Bone marrow smear.
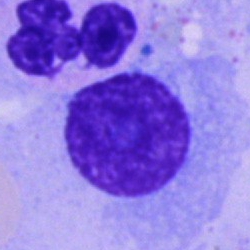

The cell shown is a plasmacyte.